Bone marrow smear.
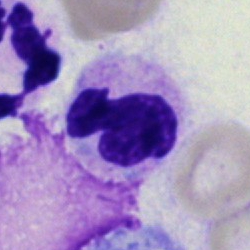Classification: neutrophil (segmented).